Bone marrow smear.
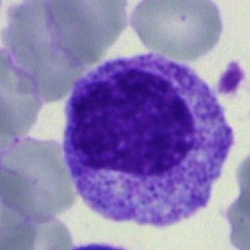
The classification is myelocyte.